Bone marrow smear — 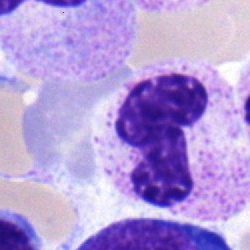 Classification = stab cell.